Bone marrow smear — 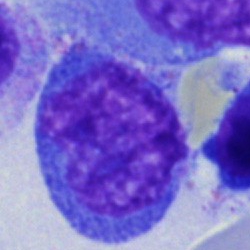

Specimen: bone marrow smear.
Morphological class: blast cell.